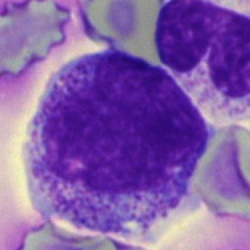
Classification: promyelocyte.